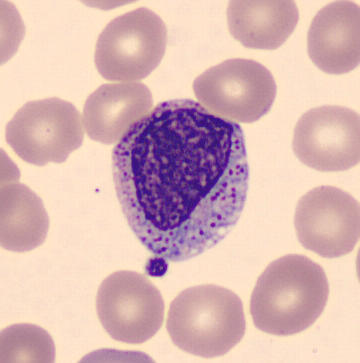

Classification = myelocyte. Acquisition: Peripheral blood smear · CellaVision DM96 digital cell image · MGG-stained.